Bone marrow aspirate smear · cropped around one cell:
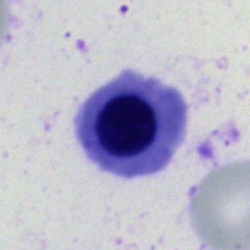Q: Identify the cell.
A: Nucleated red cell.